Bone marrow aspirate smear:
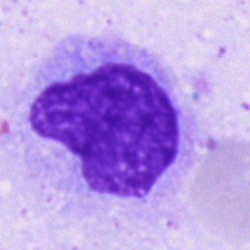

{"cell_type": "artefact"}